Bone marrow smear.
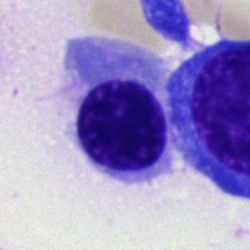Cell — nucleated red cell.